Bone marrow smear.
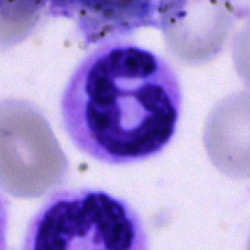

Impression — neutrophil (segmented).